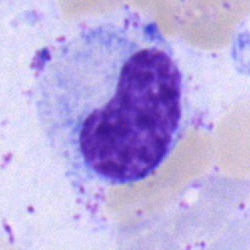
Specimen: bone marrow smear.
Morphological class: metamyelocyte.
Lineage: myeloid.